Bone marrow aspirate smear.
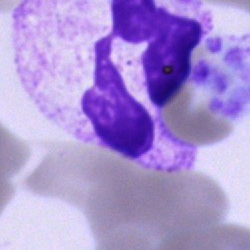 Q: What is shown here?
A: A neutrophil (segmented).